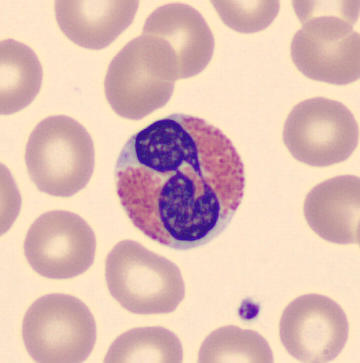
Eosinophil.